Bone marrow smear · May-Grünwald-Giemsa/Pappenheim stain.
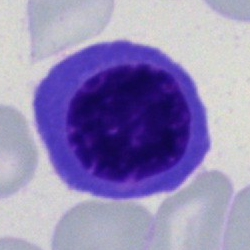 Nucleated red blood cell.